Brightfield microscopy, 40× oil immersion. Bone marrow aspirate smear
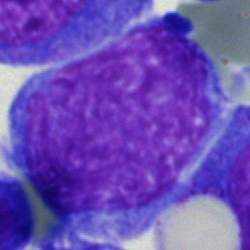Morphology → blast.